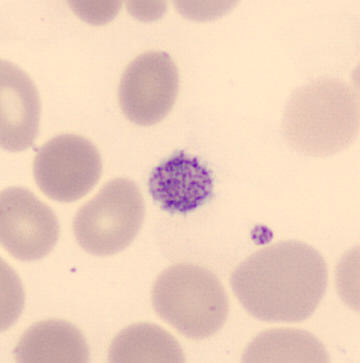
Morphology — thrombocyte.